Bone marrow aspirate smear
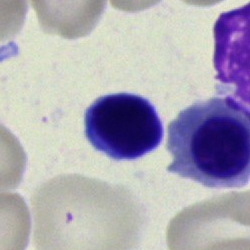 Morphology consistent with a lymphocyte.